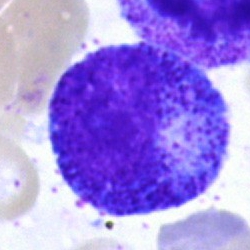
Specimen: bone marrow aspirate smear.
Morphological class: progranulocyte.